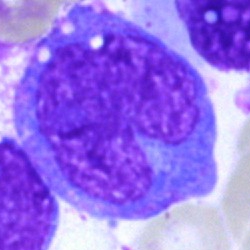

The cell type is monocyte.